Bone marrow aspirate smear.
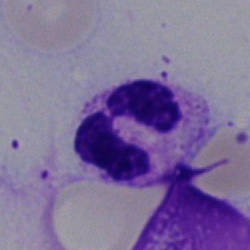
Q: What is the morphological classification of this cell?
A: A polymorphonuclear neutrophil.